Bone marrow aspirate smear — 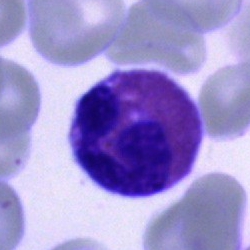

Cell type = basophil.